Peripheral blood smear — 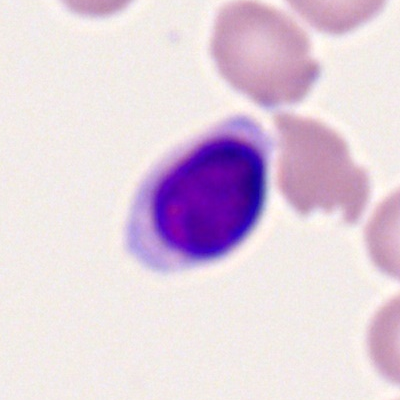
Morphology — typical lymphocyte.